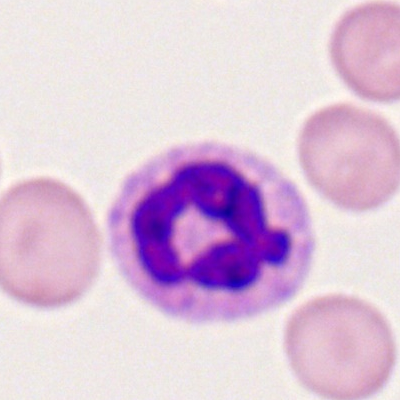
Morphological class = segmented neutrophil.